Bone marrow smear — 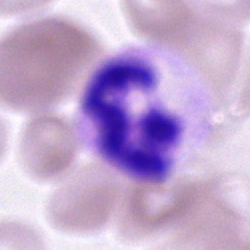 Q: What is the morphological classification of this cell?
A: A neutrophil (segmented).